Bone marrow smear:
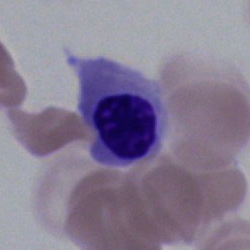
Cell at the center identified as a normoblast.